Bone marrow smear.
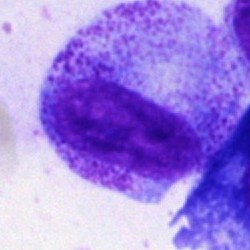
The cell type is progranulocyte.